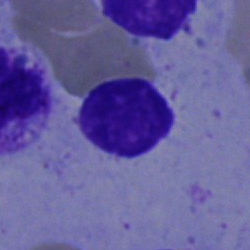 This is a lymphocyte.